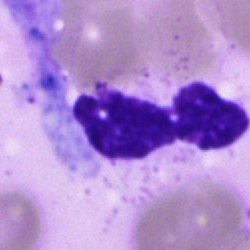 Cell = polymorphonuclear neutrophil.